Bone marrow smear.
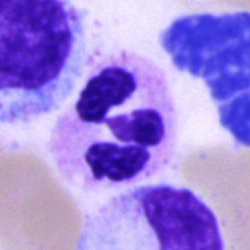

The cell is neutrophil (segmented).